Pappenheim-stained. Bone marrow smear: 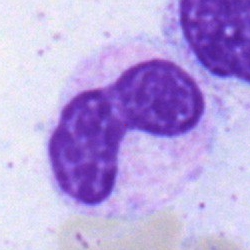

Impression — band neutrophil.